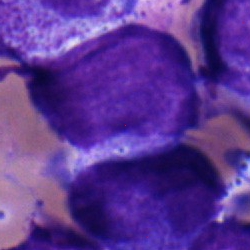 Single-cell crop from a bone marrow smear: blast.